Bone marrow smear.
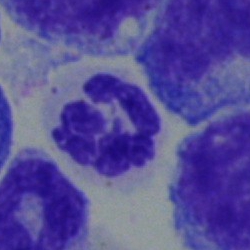

Morphology consistent with a segmented neutrophil.